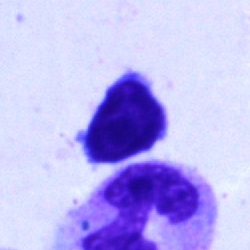 A lymphocyte on a bone marrow smear.